Single-cell crop · bone marrow aspirate smear: 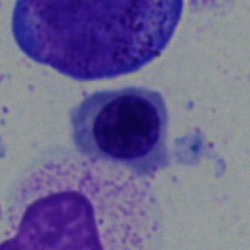The morphological class is erythroblast.